Bone marrow aspirate smear. Field centered on one cell: 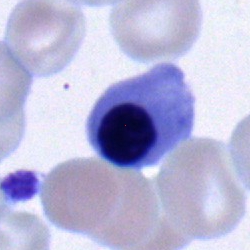

Morphological class: normoblast.